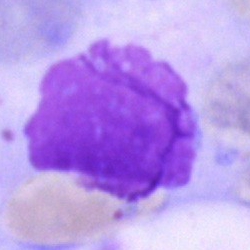 Q: What is shown here?
A: It is an artifact.